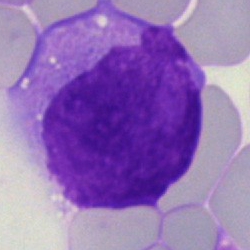

{"cell_type": "blast cell"}